Bone marrow smear. May-Grünwald-Giemsa stain. 40× objective, oil immersion — 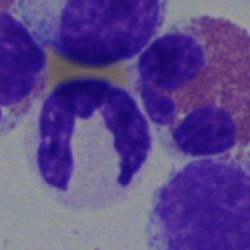 Cell type = neutrophil (segmented).